Bone marrow smear:
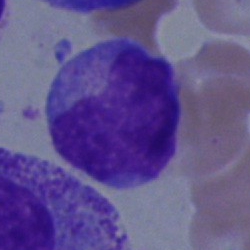

Morphology — unidentifiable cell.